Field centered on one cell; bone marrow aspirate smear:
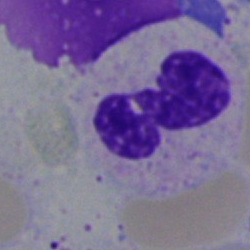Q: Which cell type is shown here?
A: It is a polymorphonuclear neutrophil.